May-Grünwald-Giemsa/Pappenheim stain; bone marrow smear: 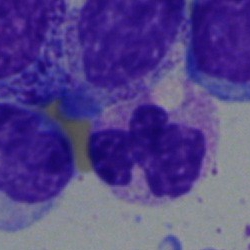
A neutrophil (segmented).